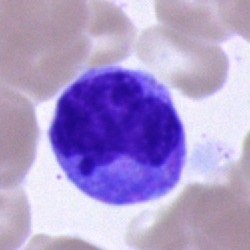 Morphology consistent with a monocyte.